Bone marrow smear.
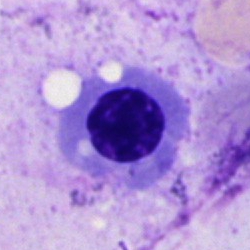

Cell type: erythroblast.